Bone marrow smear. Field centered on one cell
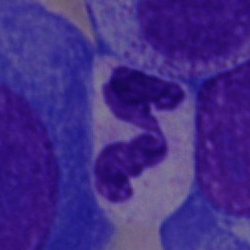Q: What cell is this?
A: It is a polymorphonuclear neutrophil.